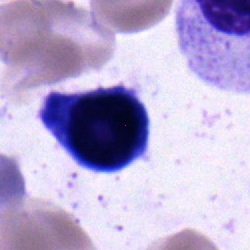
The cell is lymphocyte.